Bone marrow aspirate smear.
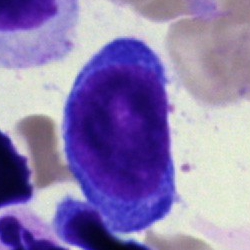 Specimen: bone marrow smear.
Cell type: pronormoblast.
Lineage: erythroid.